Bone marrow aspirate smear: 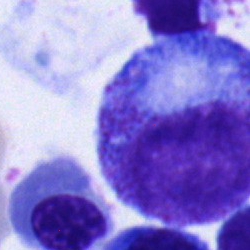Q: Identify the cell.
A: It is a promyelocyte.